Bone marrow aspirate smear:
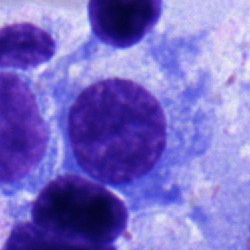

Q: What cell is this?
A: It is a plasmacyte.